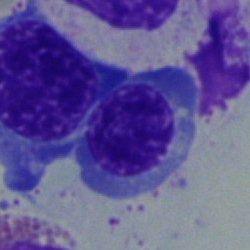Q: Identify the cell.
A: This is a nucleated red blood cell.